Peripheral blood smear — 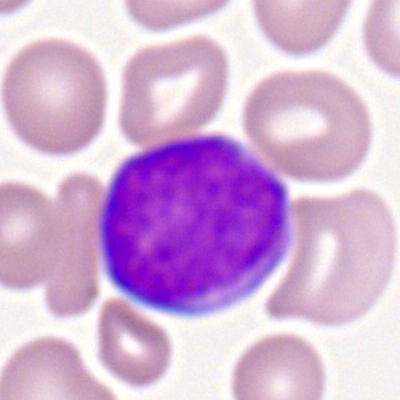Morphological class: myeloid blast.